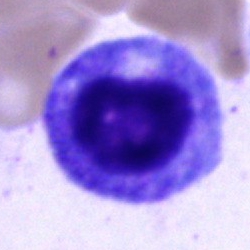Impression — promyelocyte.